Bone marrow aspirate smear
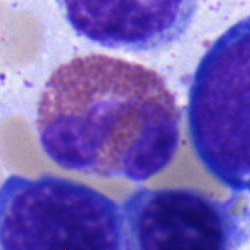

Morphology → eosinophil.